Bone marrow aspirate smear — 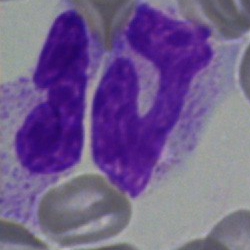Cell at the center identified as a neutrophil (segmented).